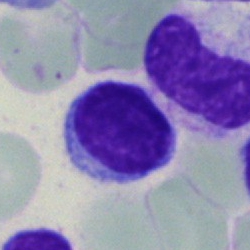Morphological class = lymphocyte.